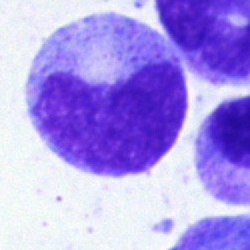
Specimen: bone marrow aspirate smear.
Cell: metamyelocyte.
Lineage: myeloid.